Bone marrow smear
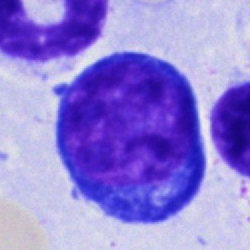Morphological class — proerythroblast.